Bone marrow smear: 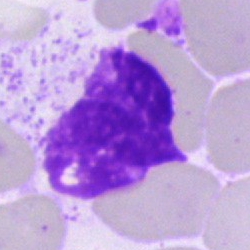 Morphology consistent with an artefact.